Bone marrow aspirate smear. 40× objective, oil immersion:
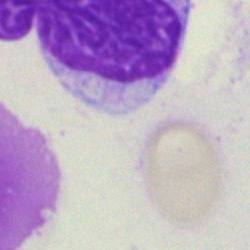 Classification = artifact.